Bone marrow smear.
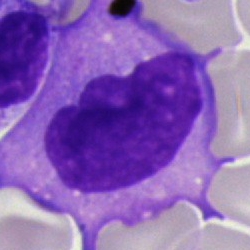
Q: What cell is this?
A: It is a monocyte.